Bone marrow smear.
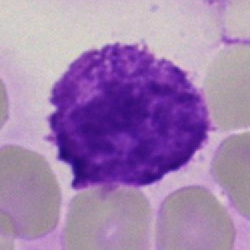

Morphological class: artifact.